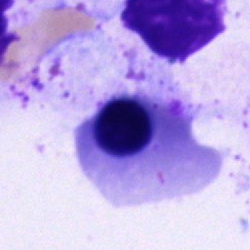

Showing a normoblast.